Cropped around one cell. Bone marrow smear: 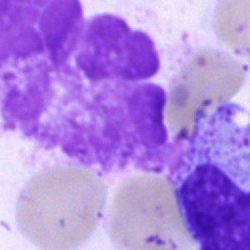

Q: What is shown here?
A: Artefact.